250 by 250 pixels · bone marrow smear:
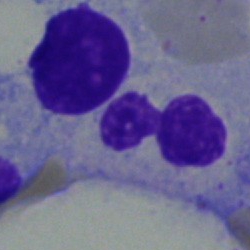

Specimen: bone marrow smear.
Cell type: segmented neutrophil.